Bone marrow smear — 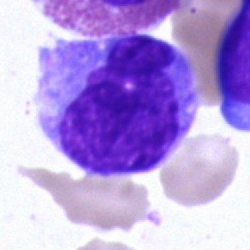 Specimen: bone marrow aspirate smear.
Cell: monocyte.
Lineage: myeloid.